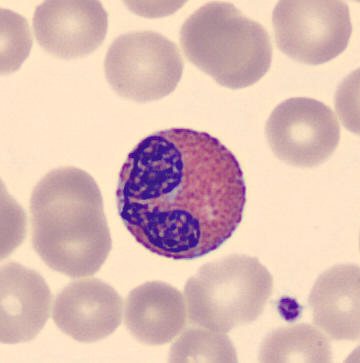{"cell_type": "eosinophil", "lineage": "myeloid"} Peripheral blood smear.